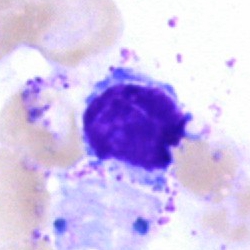

{"cell_type": "lymphocyte", "lineage": "lymphoid"}